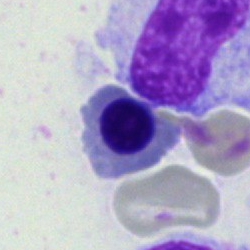

A nucleated red cell.